Pappenheim-stained · bone marrow smear — 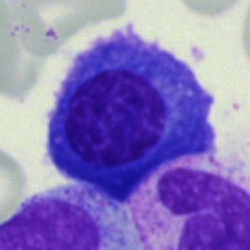Cell = plasmacyte.